Bone marrow smear. 250×250.
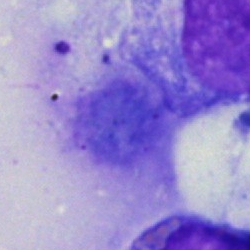

The cell shown is an artifact.